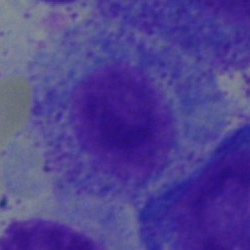

Cell at the center identified as a myelocyte.